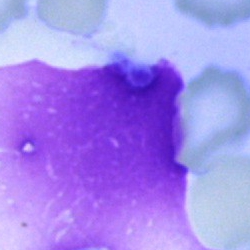 Impression — artefact.